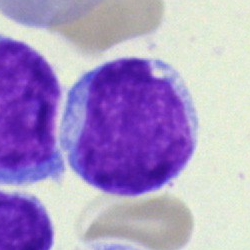Morphological class — blast cell.